Cell of interest centered in the field · bone marrow smear:
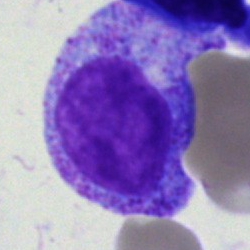

Cell at the center identified as a progranulocyte.